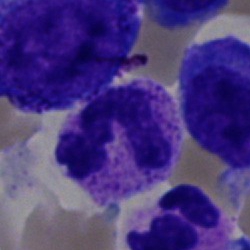

{"cell_type": "segmented neutrophil"}